Bone marrow smear — 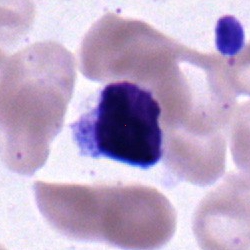 Q: Identify the cell.
A: This is a lymphocyte.